Bone marrow aspirate smear: 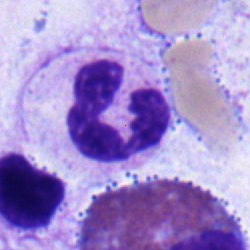

The cell shown is a neutrophil (segmented).